Bone marrow smear
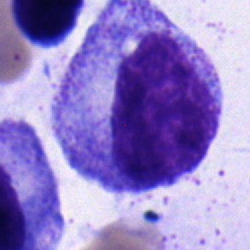
Showing a myelocyte.